Bone marrow aspirate smear · field centered on one cell · brightfield microscopy, 40× oil immersion: 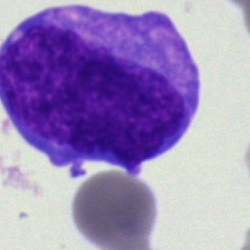

Q: What type of cell is this?
A: This is a blast.